Bone marrow aspirate smear: 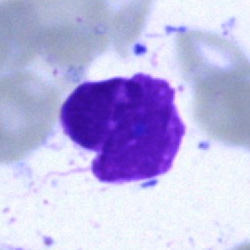

The classification is artefact.